Bone marrow aspirate smear · brightfield microscopy, 40× oil immersion — 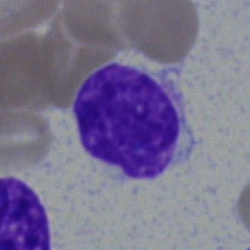 Specimen: bone marrow smear.
Morphological class: lymphocyte.
Lineage: lymphoid.